May-Grünwald-Giemsa stain; bone marrow smear.
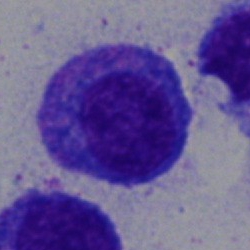

Cell = promyelocyte.